Bone marrow smear; cell of interest centered in the field; May-Grünwald-Giemsa/Pappenheim stain — 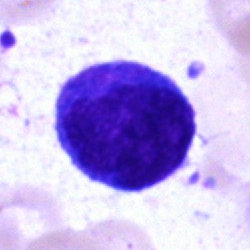 Q: What type of cell is this?
A: Blast.